Bone marrow smear: 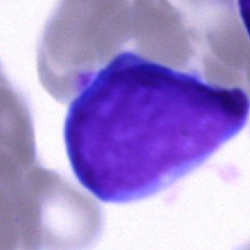
Cell: blast.